Bone marrow aspirate smear
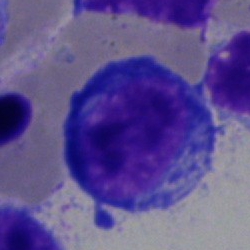
Specimen: bone marrow aspirate smear.
Morphological class: pronormoblast.
Lineage: erythroid.